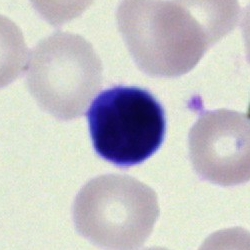{"cell_type": "lymphocyte", "lineage": "lymphoid"}